Image size 250×250. Bone marrow smear
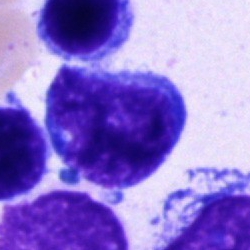 Morphology → blast cell.